Cropped around one cell · bone marrow smear — 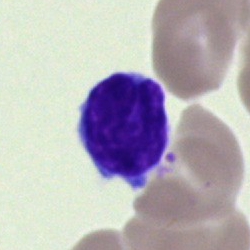

Morphological class = lymphocyte.